Peripheral blood smear.
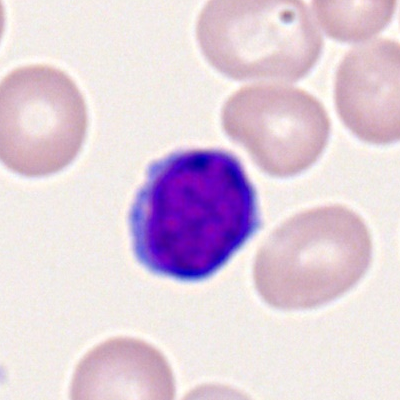

Q: What cell is this?
A: It is a typical lymphocyte.